Bone marrow aspirate smear: 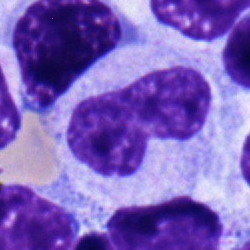 Neutrophil (band).